250×250. Bone marrow smear.
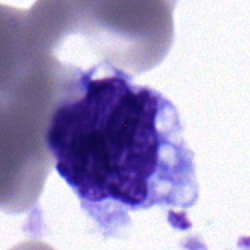Q: What is shown here?
A: It is a monocyte.